Bone marrow smear. 40× objective, oil immersion:
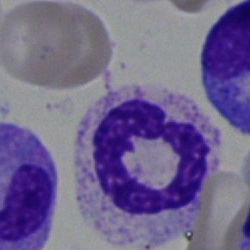
Specimen: bone marrow aspirate smear.
Morphological class: segmented neutrophil.
Lineage: myeloid.